250×250 px · bone marrow smear · brightfield, 40× oil-immersion objective — 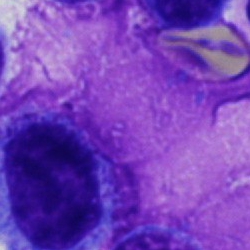 Q: What is shown here?
A: This is an artefact.